Bone marrow aspirate smear. May-Grünwald-Giemsa/Pappenheim stain. Single-cell crop.
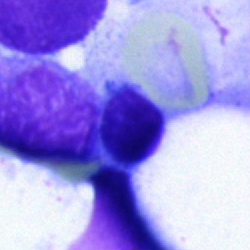
Morphological class: artefact.